May-Grünwald-Giemsa/Pappenheim stain; field centered on one cell; bone marrow smear
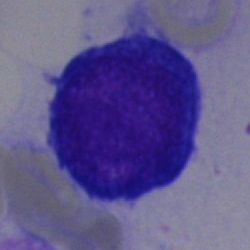
A nucleated red cell.